Bone marrow smear: 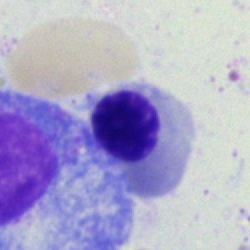 Classification = nucleated red blood cell.